Peripheral blood smear: 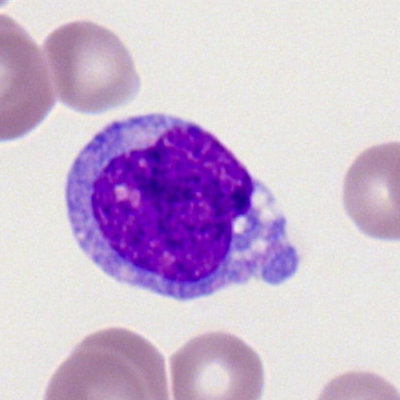Morphology — monocyte.